Peripheral blood smear; Romanowsky-stained.
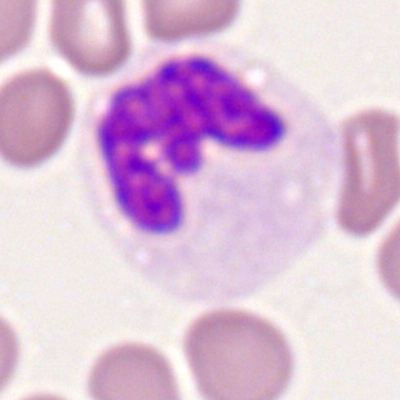
The cell is polymorphonuclear neutrophil.